Bone marrow aspirate smear · image size 250×250:
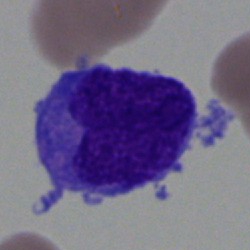
Q: What type of cell is this?
A: Blast cell.